Bone marrow smear
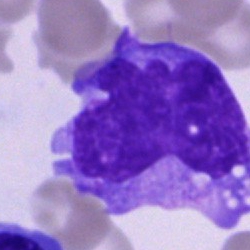 A monocyte.